Bone marrow aspirate smear: 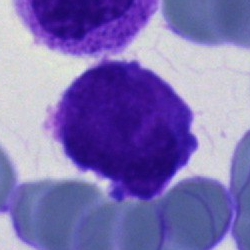

This is a blast.